Bone marrow aspirate smear — 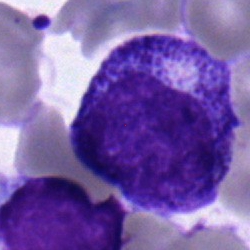 Specimen: bone marrow aspirate smear.
Classification: progranulocyte.
Lineage: myeloid.